Field centered on one cell · bone marrow smear · 250 by 250 pixels:
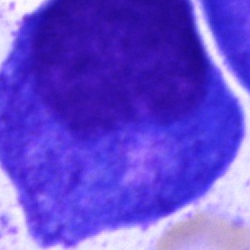
Morphological class: promyelocyte.